100× oil immersion, 14.14 px/µm; peripheral blood smear: 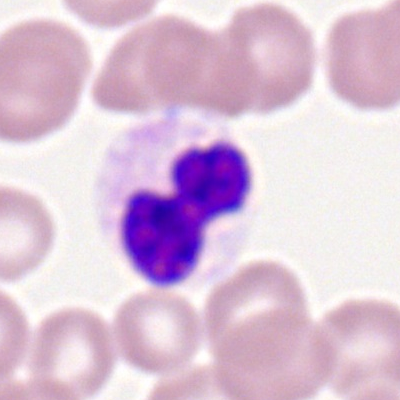 Specimen: peripheral blood film.
Classification: polymorphonuclear neutrophil.